Bone marrow aspirate smear: 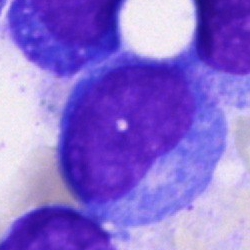

Q: Identify the cell.
A: It is a blast.